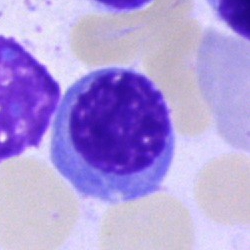
Impression → nucleated red cell.